Bone marrow aspirate smear: 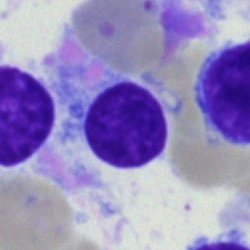
Morphological class — lymphocyte.